Bone marrow aspirate smear · cropped around one cell — 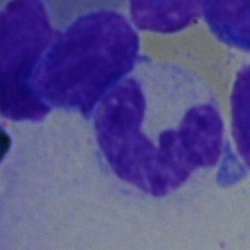 Showing a segmented neutrophil.